Bone marrow aspirate smear.
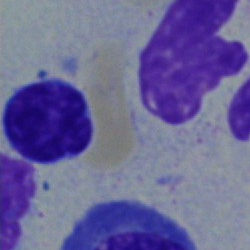Q: Identify the cell.
A: It is a lymphocyte.